Field centered on one cell. Bone marrow smear. 250×250 px:
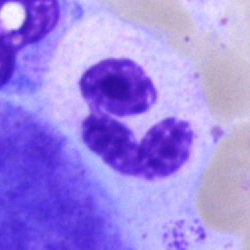{"cell_type": "segmented neutrophil", "lineage": "myeloid"}